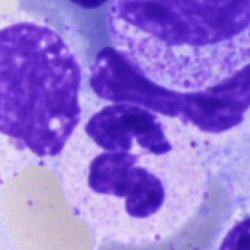

Impression → neutrophil (segmented).